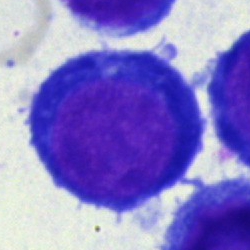Classification: pronormoblast.